Cropped around one cell; bone marrow aspirate smear.
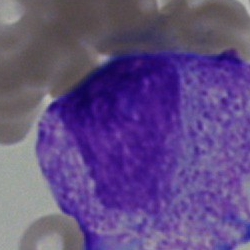
Specimen: bone marrow smear.
Classification: blast cell.